400 by 400 pixels. Peripheral blood smear: 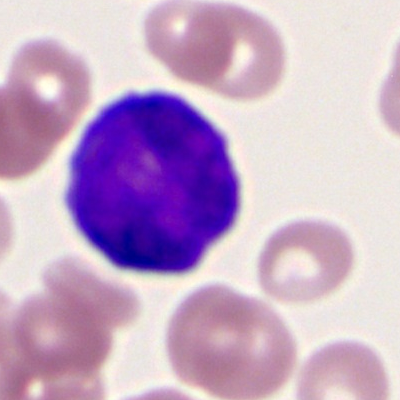

Morphology consistent with a myeloblast.